MGG-stained · bone marrow aspirate smear — 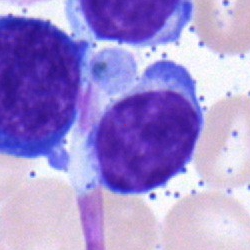

Q: What is shown here?
A: Lymphocyte.